Bone marrow aspirate smear; brightfield microscopy, 40× oil immersion; 250×250.
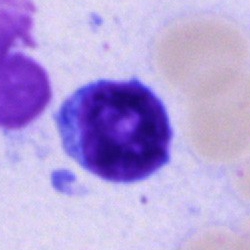 The classification is lymphocyte.